Bone marrow smear · brightfield, 40× oil-immersion objective:
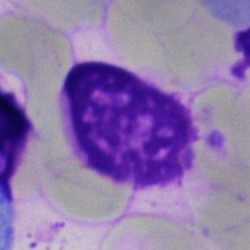

This is an artifact.